Bone marrow smear: 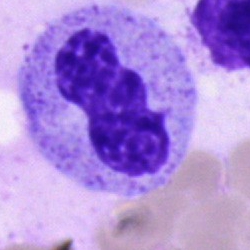 Impression → neutrophil (segmented).